May-Grünwald-Giemsa/Pappenheim stain; bone marrow smear:
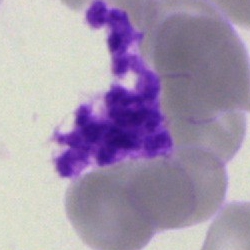

Cell type: artefact.